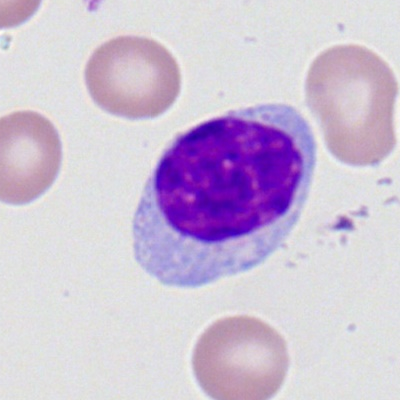Specimen: peripheral blood smear.
Cell type: typical lymphocyte.